Bone marrow aspirate smear — 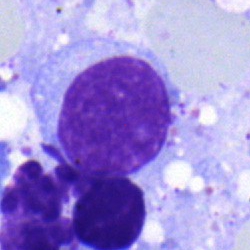The cell type is lymphocyte.